Peripheral blood smear; brightfield, 100× oil-immersion objective; Romanowsky-stained
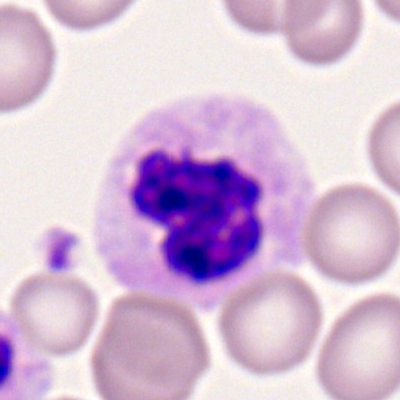Q: What is shown here?
A: Polymorphonuclear neutrophil.